40× oil immersion; bone marrow smear; May-Grünwald-Giemsa/Pappenheim stain: 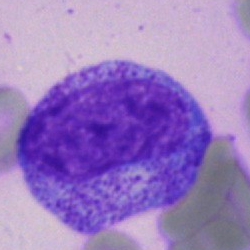
Cell type = myelocyte.